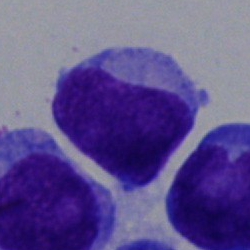

Q: What cell is this?
A: A blast.